Bone marrow smear — 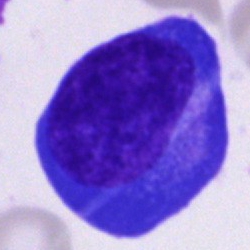Cell at the center identified as a plasmacyte.